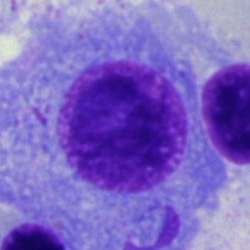 Bone marrow aspirate smear, cell at the center — plasma cell.